Bone marrow smear. 250×250:
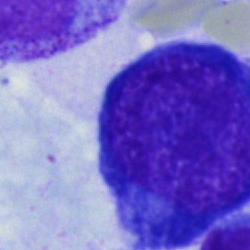 Q: What type of cell is this?
A: It is a pronormoblast.